Bone marrow aspirate smear: 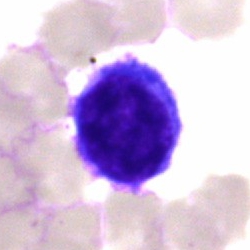

Impression — lymphocyte.